Single-cell crop · peripheral blood smear · Romanowsky-stained — 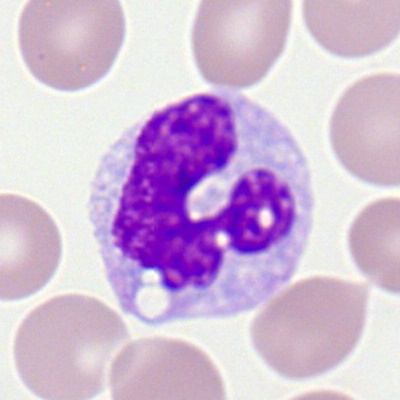 Cell at the center identified as a monocyte.